Single-cell crop. Pappenheim-stained. Bone marrow aspirate smear:
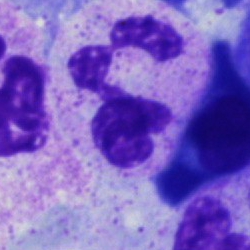
Impression → segmented neutrophil.